Bone marrow smear. Cell of interest centered in the field:
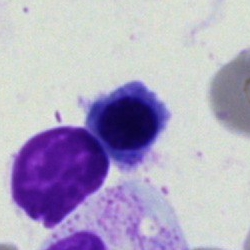

Impression — normoblast.